Bone marrow smear
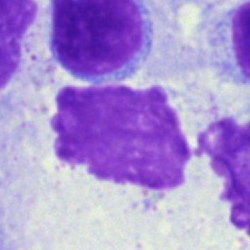
Morphology — artifact.